Peripheral blood smear:
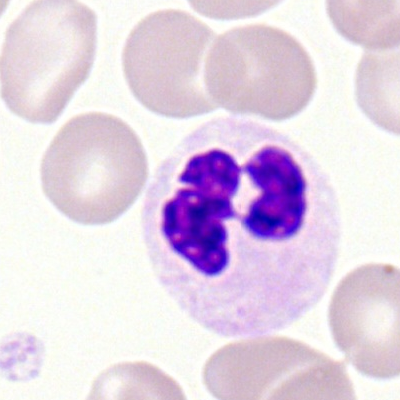Showing a polymorphonuclear neutrophil.